Bone marrow aspirate smear; 250×250; cell of interest centered in the field: 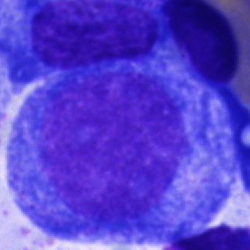

Cell type: progranulocyte.